Bone marrow aspirate smear.
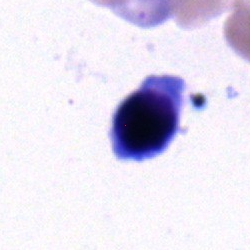Specimen: bone marrow aspirate smear.
Cell: erythroblast.